Bone marrow smear. MGG-stained: 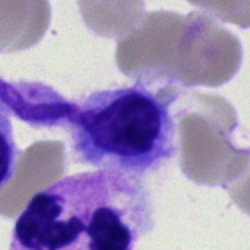
Cell type = artefact.